Bone marrow smear · single-cell crop: 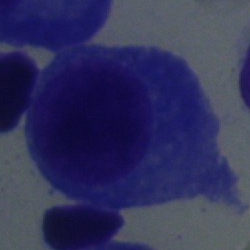

Cell: plasmacyte.